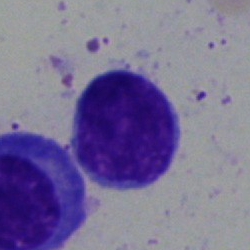 Q: What type of cell is this?
A: This is a lymphocyte.